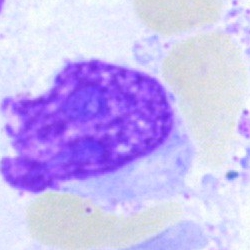Q: What is shown here?
A: It is an artifact.